Brightfield, 40× oil-immersion objective. Bone marrow aspirate smear:
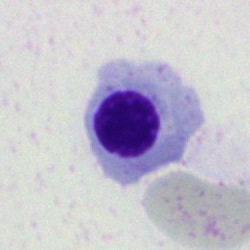
Cell: nucleated red blood cell.